Field centered on one cell. Bone marrow smear. Brightfield, 40× oil-immersion objective: 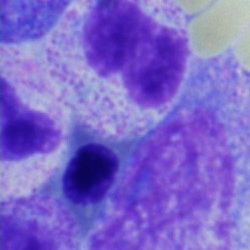Morphology consistent with a nucleated red cell.